Bone marrow smear — 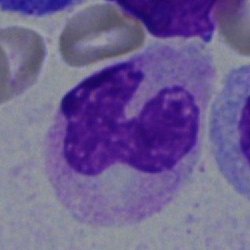 Showing a stab cell.